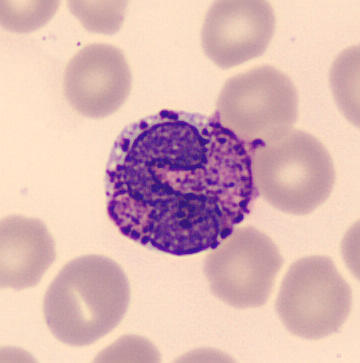

Image: 360×363 px. Imaged on a CellaVision DM96 analyser. Peripheral blood smear.
Morphology — basophil.